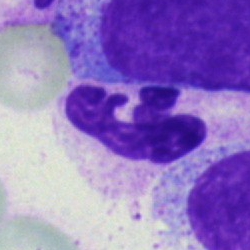

Cell — neutrophil (segmented).